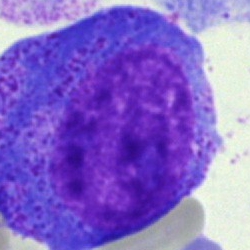 The classification is progranulocyte.